Pappenheim-stained · bone marrow smear.
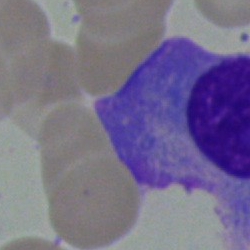

Specimen: bone marrow aspirate smear.
Classification: plasma cell.
Lineage: lymphoid.